Bone marrow smear · 40× oil immersion:
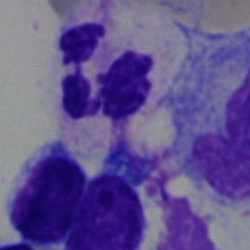

Morphology consistent with a polymorphonuclear neutrophil.